Bone marrow aspirate smear:
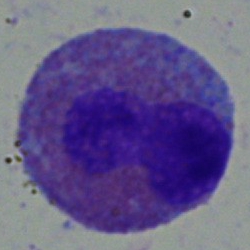 Q: What cell is this?
A: Eosinophil.